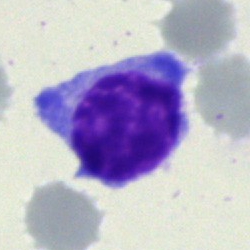 Lymphocyte.